250×250; bone marrow smear; brightfield, 40× oil-immersion objective: 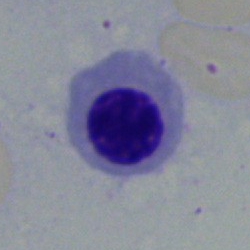 Nucleated red blood cell.